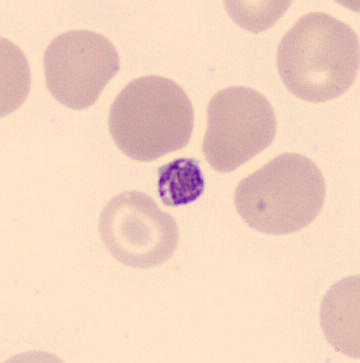
Platelet.